Bone marrow smear.
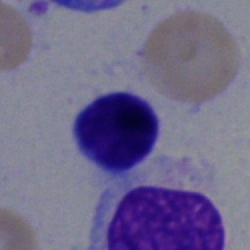

Specimen: bone marrow aspirate smear.
Classification: lymphocyte.